Cropped around one cell; bone marrow aspirate smear
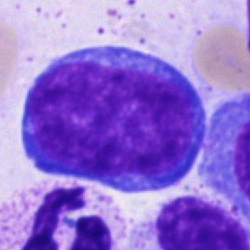
Specimen: bone marrow smear.
Cell: pronormoblast.